Bone marrow aspirate smear; brightfield, 40× oil-immersion objective — 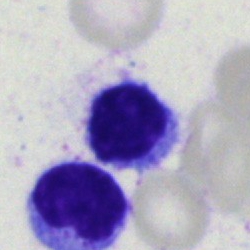Impression — lymphocyte.